Bone marrow smear. May-Grünwald-Giemsa/Pappenheim stain
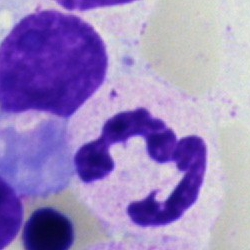

Morphological class: neutrophil (segmented).